40× oil immersion · bone marrow aspirate smear
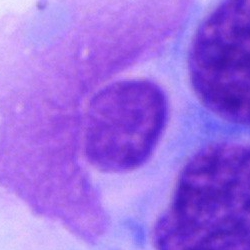
Classification: artifact.